Field centered on one cell; bone marrow smear.
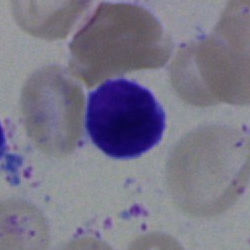

The cell type is lymphocyte.